40× oil immersion · bone marrow smear: 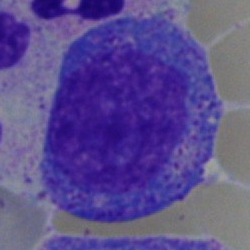Specimen: bone marrow smear.
Cell type: promyelocyte.